Bone marrow aspirate smear
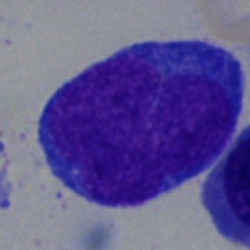
Morphology consistent with a blast.